40× objective, oil immersion; cell of interest centered in the field; bone marrow aspirate smear: 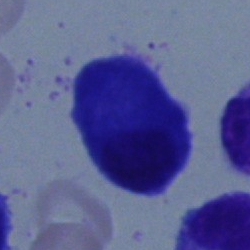Cell: plasma cell.